250 by 250 pixels · May-Grünwald-Giemsa stain · bone marrow aspirate smear — 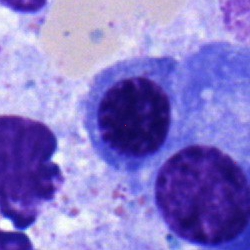
Cell = nucleated red cell.